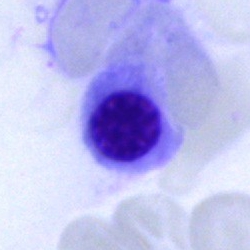The classification is normoblast.